Bone marrow smear.
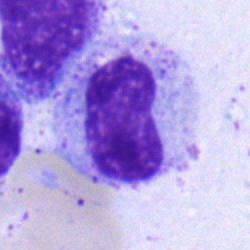 Q: Which cell type is shown here?
A: Metamyelocyte.